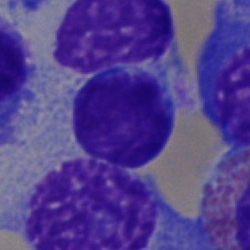 Q: What type of cell is this?
A: It is a lymphocyte.